Bone marrow smear.
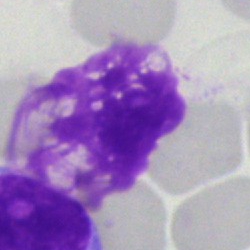 The cell shown is an artifact.